Cell of interest centered in the field · bone marrow aspirate smear: 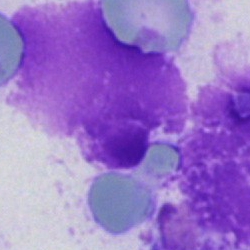

Morphology consistent with an artifact.